Bone marrow smear:
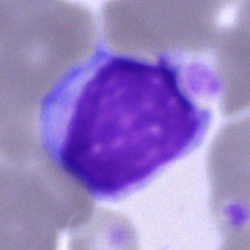Cell: lymphocyte.